40× oil immersion · bone marrow smear — 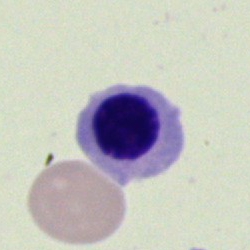
The morphological class is normoblast.